Pappenheim-stained; bone marrow smear:
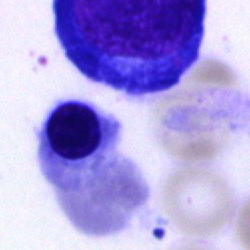 Specimen: bone marrow aspirate smear.
Cell type: erythroblast.